Peripheral blood smear — 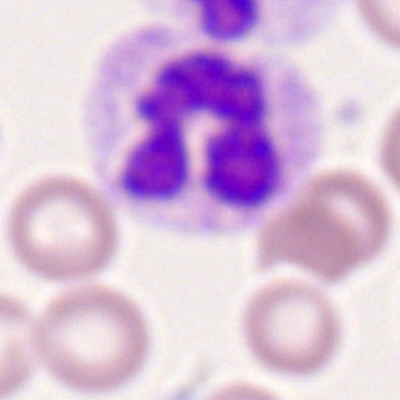

This is a segmented neutrophil.